Bone marrow smear: 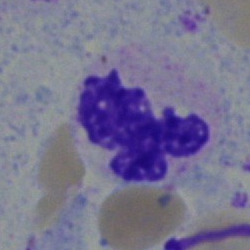 Cell type = segmented neutrophil.